Image size 400×400 · peripheral blood smear.
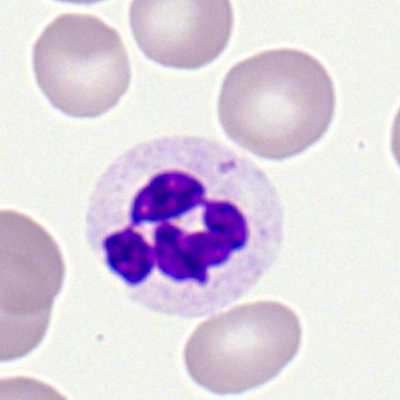 A neutrophil (segmented).